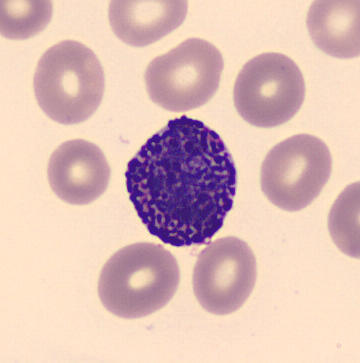
Showing a basophilic granulocyte.
Peripheral blood smear.